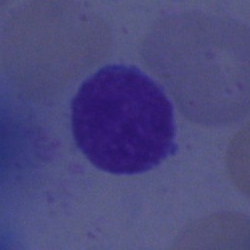

Morphology consistent with a lymphocyte.